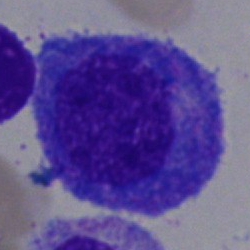 Cell type — progranulocyte.